Peripheral blood film; cell of interest centered in the field
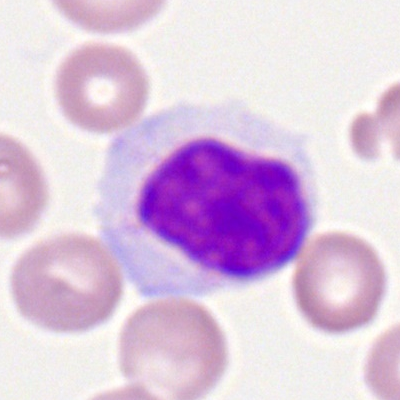The cell type is monocyte.